Bone marrow aspirate smear
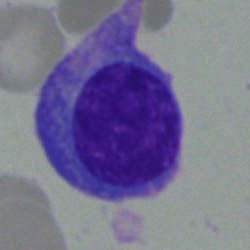 Q: Identify the cell.
A: This is a plasmacyte.